Bone marrow smear
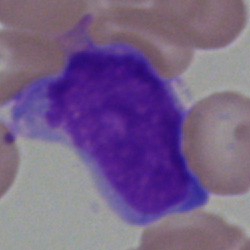 Impression — blast.